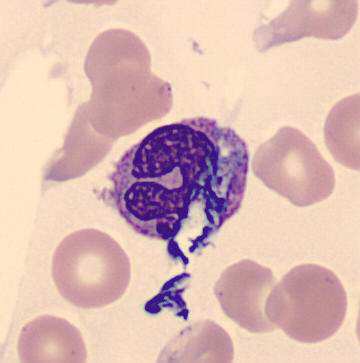 Automated cell imaging (CellaVision DM96) · 360×363 px · peripheral blood film.

Classification — monocyte.